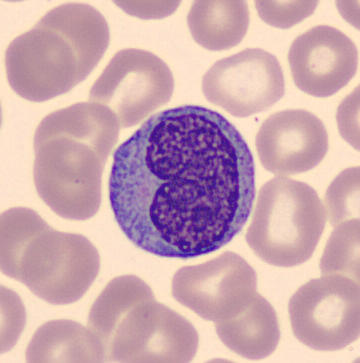 Single-cell crop from a peripheral blood smear: monocyte.